Bone marrow aspirate smear — 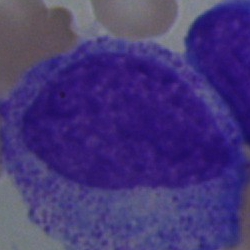
Cell at the center identified as a progranulocyte.